Pappenheim-stained. Bone marrow aspirate smear:
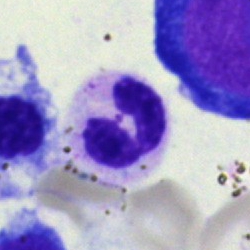

The cell shown is a segmented neutrophil.